Bone marrow aspirate smear:
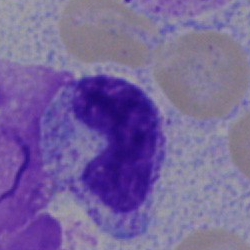A neutrophil (band).